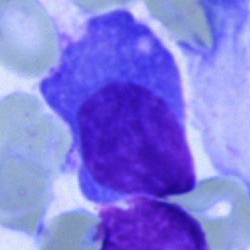
Morphology consistent with a plasma cell.